250 by 250 pixels; cell of interest centered in the field; bone marrow aspirate smear.
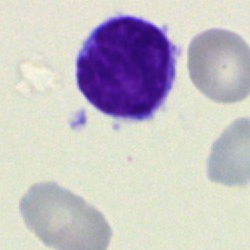 Q: What cell is this?
A: Lymphocyte.